May-Grünwald-Giemsa/Pappenheim stain; bone marrow smear — 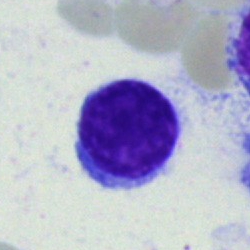 Morphology consistent with a lymphocyte.